Image size 250×250. Single-cell crop. Bone marrow smear:
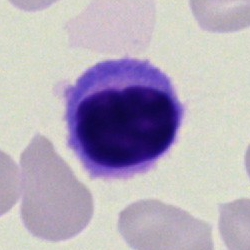Morphological class — lymphocyte.